Bone marrow smear:
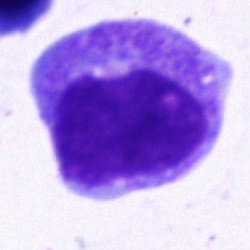Morphology → promyelocyte.